Bone marrow aspirate smear · image size 250×250
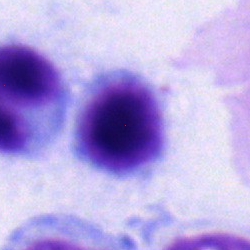This is a lymphocyte.